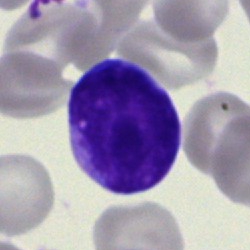
Specimen: bone marrow aspirate smear.
Cell type: blast.